Bone marrow aspirate smear: 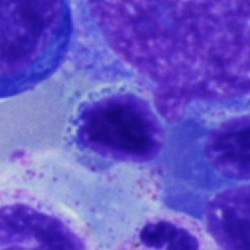An erythroblast.